Peripheral blood smear · cell of interest centered in the field · Romanowsky-stained.
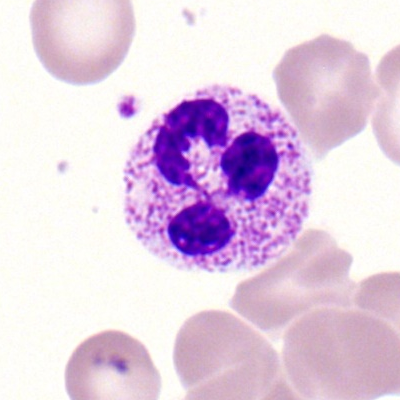

The cell type is neutrophil (segmented).